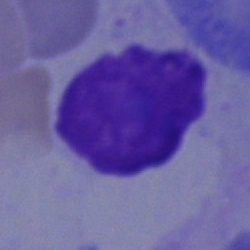
The cell is artefact.